MGG-stained; 250×250 px; bone marrow smear:
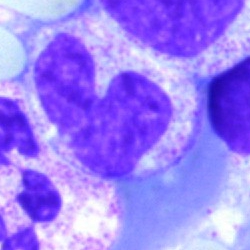 Showing a band-form neutrophil.